Bone marrow aspirate smear: 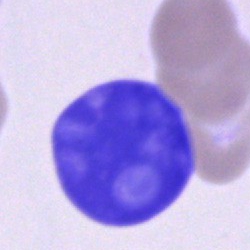 The cell type is artefact.